Bone marrow aspirate smear · MGG-stained.
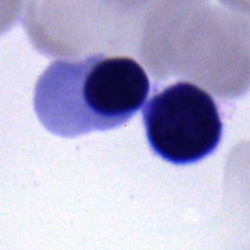Specimen: bone marrow aspirate smear.
Morphological class: lymphocyte.